Bone marrow smear
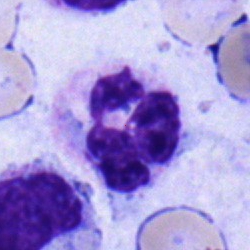
The cell is segmented neutrophil.